Bone marrow smear — 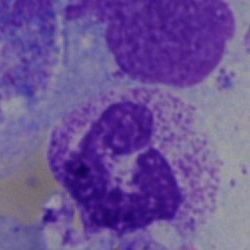 The cell is neutrophil (segmented).